Peripheral blood film — 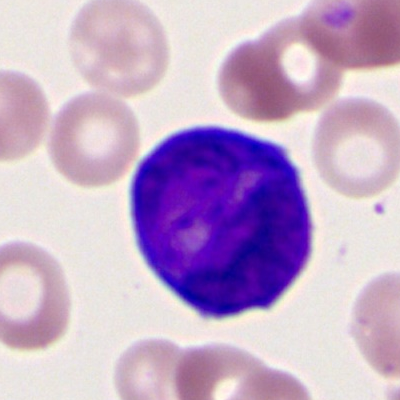
Q: Identify the cell.
A: Promyelocyte (bilobed).